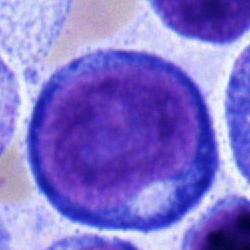
{"cell_type": "pronormoblast"}